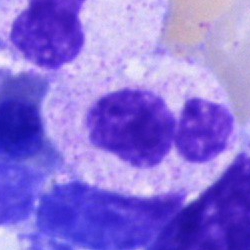
Specimen: bone marrow smear.
Classification: segmented neutrophil.